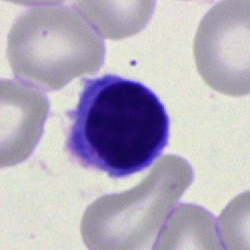

Specimen: bone marrow aspirate smear.
Classification: lymphocyte.
Lineage: lymphoid.